Bone marrow aspirate smear:
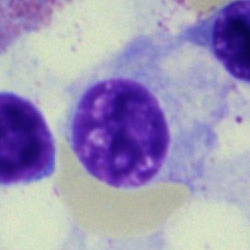{"cell_type": "plasma cell", "lineage": "lymphoid"}